Bone marrow smear:
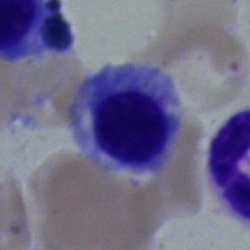 Q: What is the morphological classification of this cell?
A: Erythroblast.